Bone marrow aspirate smear.
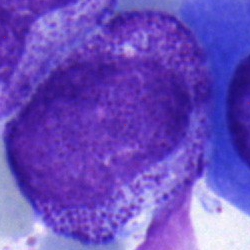Classification — myelocyte.